Bone marrow aspirate smear:
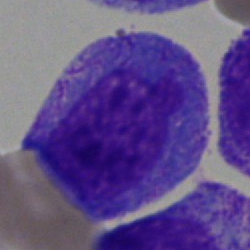
Cell at the center identified as a promyelocyte.